Bone marrow aspirate smear.
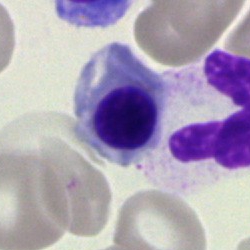

Cell at the center identified as a normoblast.